Cropped around one cell; bone marrow aspirate smear; May-Grünwald-Giemsa stain.
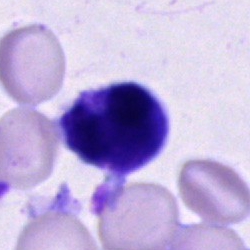
Showing an unidentifiable cell.